Bone marrow aspirate smear · cropped around one cell
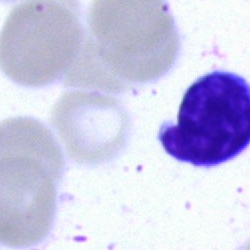
Cell — artefact.